Bone marrow aspirate smear
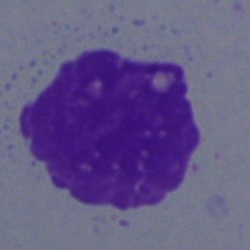

Morphological class: artifact.